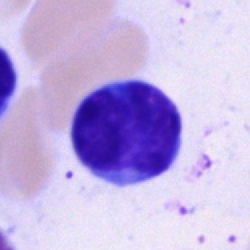

Classification — lymphocyte.